Bone marrow aspirate smear — 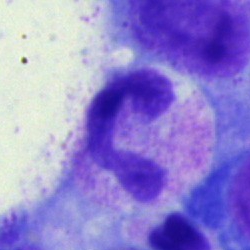
Showing a polymorphonuclear neutrophil.